Bone marrow smear:
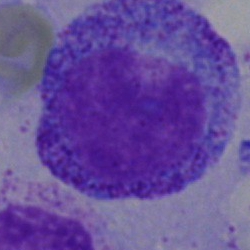

A progranulocyte.